Peripheral blood film · Romanowsky stain · 400×400 px
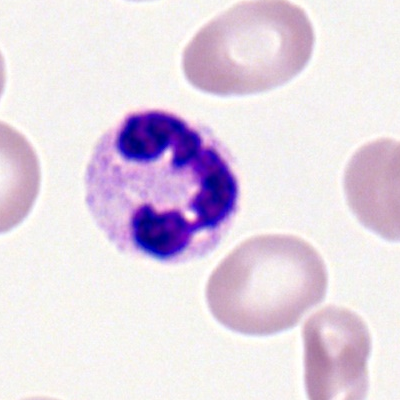 {"cell_type": "segmented neutrophil"}